40× objective, oil immersion · single-cell crop · bone marrow smear: 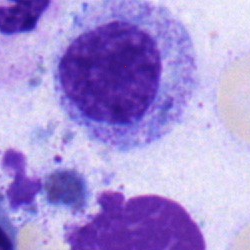Morphology consistent with a myelocyte.